Bone marrow aspirate smear
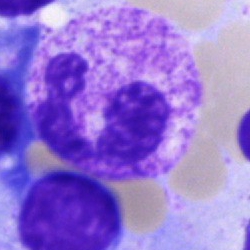
Classification — neutrophil (segmented).